40× oil immersion · 250×250 · bone marrow smear — 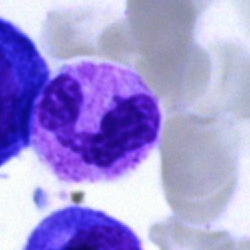
Showing a segmented neutrophil.